Bone marrow smear:
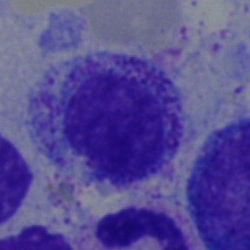 Cell — myelocyte.